Bone marrow aspirate smear · 250 by 250 pixels
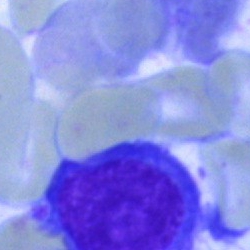
Morphology consistent with a plasma cell.